Bone marrow aspirate smear.
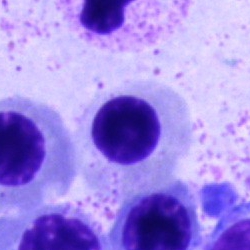
Specimen: bone marrow aspirate smear.
Cell: nucleated red blood cell.
Lineage: erythroid.